Bone marrow smear
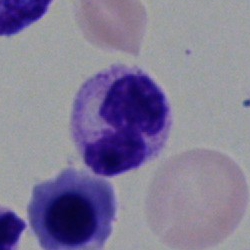
Neutrophil (segmented).